Bone marrow smear; 250 by 250 pixels
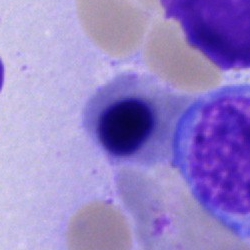
Morphology consistent with an erythroblast.